Bone marrow aspirate smear · May-Grünwald-Giemsa stain · field centered on one cell.
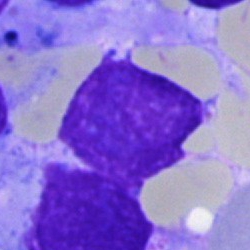

Specimen: bone marrow aspirate smear.
Classification: artifact.